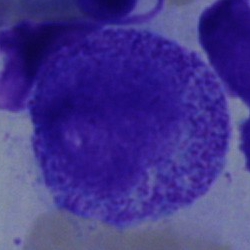Specimen: bone marrow smear.
Classification: progranulocyte.
Lineage: myeloid.